Bone marrow smear
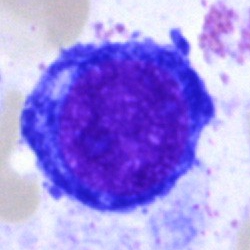This is a proerythroblast.